MGG-stained · bone marrow smear — 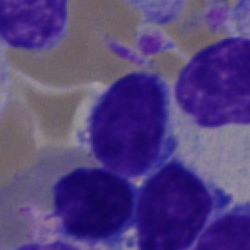
Morphological class — lymphocyte.